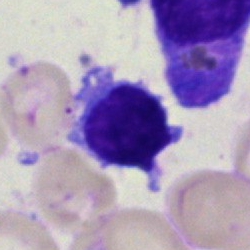{"cell_type": "lymphocyte", "lineage": "lymphoid"}